Bone marrow smear:
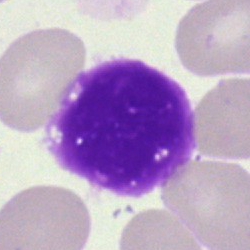An artifact.